May-Grünwald-Giemsa stain; bone marrow aspirate smear
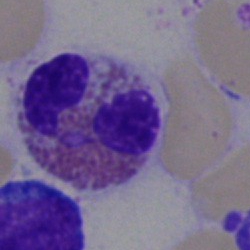

Q: Identify the cell.
A: An eosinophilic granulocyte.